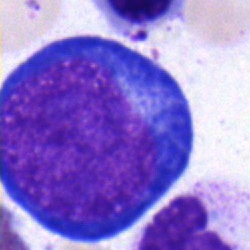

Specimen: bone marrow aspirate smear.
Cell: pronormoblast.
Lineage: erythroid.